Bone marrow aspirate smear
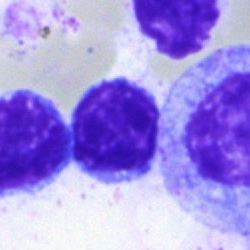
Morphology consistent with a lymphocyte.